Bone marrow aspirate smear:
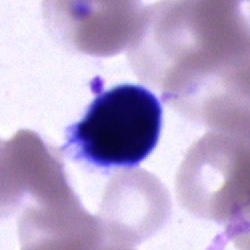

Impression — unidentifiable cell.